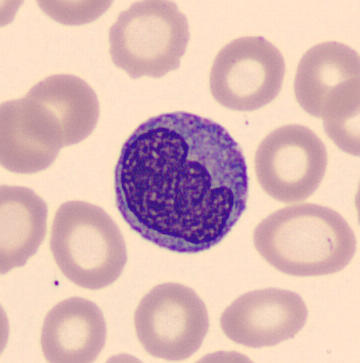Cell at the center identified as a monocyte.